May-Grünwald-Giemsa/Pappenheim stain. Bone marrow aspirate smear. 250×250 px: 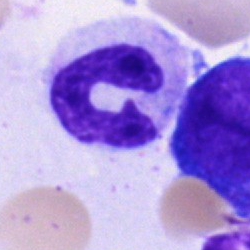Morphology — neutrophil (band).